Bone marrow smear · 250 by 250 pixels · brightfield, 40× oil-immersion objective — 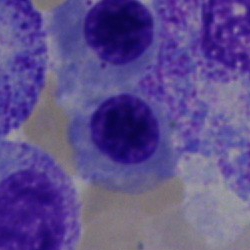 Cell type = nucleated red blood cell.